Brightfield microscopy, 40× oil immersion. Bone marrow aspirate smear
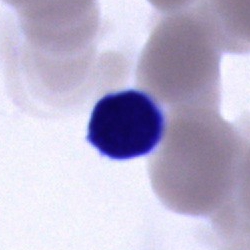Impression → lymphocyte.